Bone marrow smear — 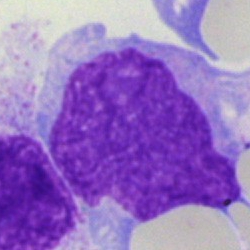

Morphology → monocyte.